Romanowsky-stained. Peripheral blood film. Image size 400×400
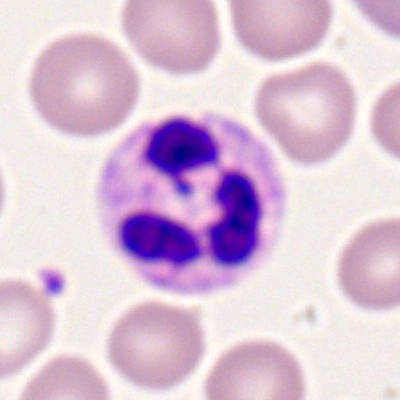
Q: Identify the cell.
A: It is a neutrophil (segmented).